Bone marrow smear. 250 by 250 pixels. Brightfield microscopy, 40× oil immersion:
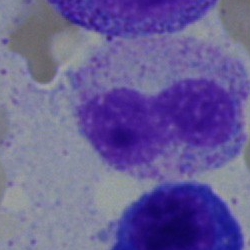
Q: What type of cell is this?
A: A band-form neutrophil.